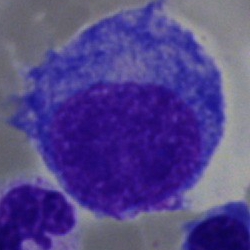{"cell_type": "promyelocyte"}